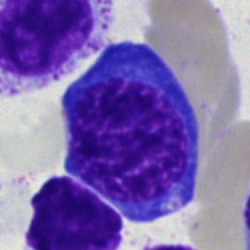

Specimen: bone marrow aspirate smear.
Cell: normoblast.